Cell of interest centered in the field. Bone marrow smear:
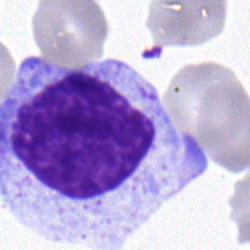 Cell type: myelocyte.